Bone marrow aspirate smear:
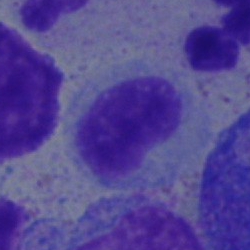 Impression → metamyelocyte.